Bone marrow smear. Field centered on one cell. May-Grünwald-Giemsa/Pappenheim stain — 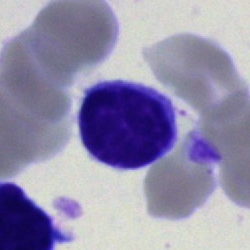

Q: What cell is this?
A: This is a lymphocyte.